May-Grünwald-Giemsa stain; bone marrow aspirate smear.
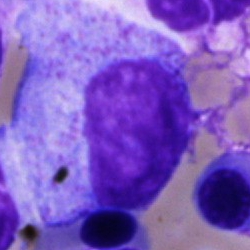 Morphology → progranulocyte.